MGG-stained; bone marrow aspirate smear — 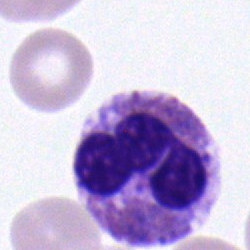
Classification = segmented neutrophil.